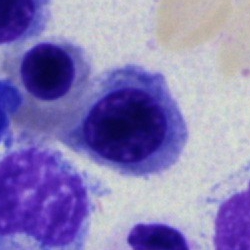 Showing a nucleated red cell.